Peripheral blood film: 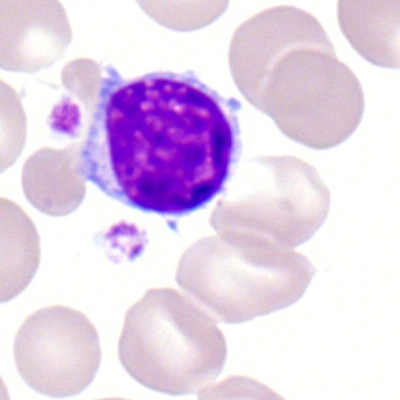{"cell_type": "lymphocyte", "lineage": "lymphoid"}